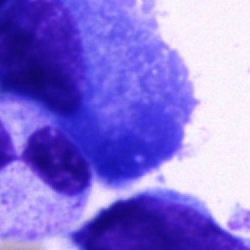
Q: Identify the cell.
A: Plasmacyte.